Bone marrow aspirate smear · image size 250×250
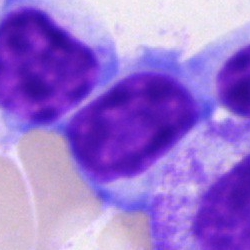

Cell type — lymphocyte.